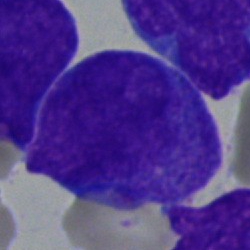Showing a blast cell.